Bone marrow smear
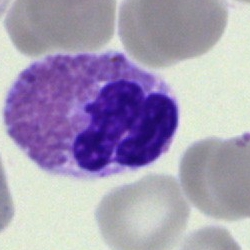Specimen: bone marrow smear.
Classification: eosinophil.